40× objective, oil immersion; bone marrow smear:
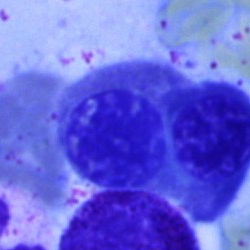 Cell type: nucleated red blood cell.